Bone marrow aspirate smear
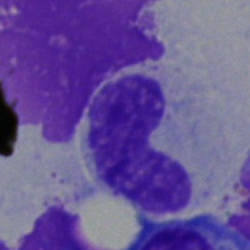
Specimen: bone marrow aspirate smear.
Morphological class: stab cell.